Bone marrow aspirate smear · 40× oil immersion
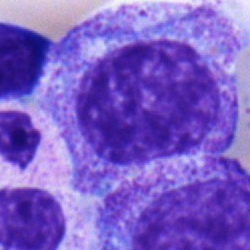Q: What type of cell is this?
A: A myelocyte.